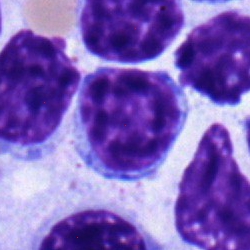

Specimen: bone marrow smear.
Classification: lymphocyte.
Lineage: lymphoid.